Bone marrow smear:
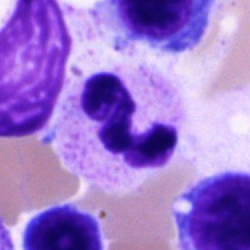Morphology — polymorphonuclear neutrophil.